Bone marrow aspirate smear. May-Grünwald-Giemsa stain
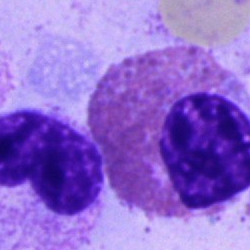 Q: What cell is this?
A: It is an eosinophilic granulocyte.